Bone marrow smear; 250 by 250 pixels:
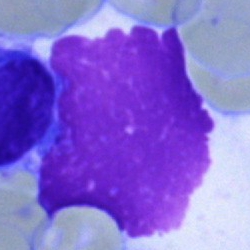

Impression — artefact.